Bone marrow smear:
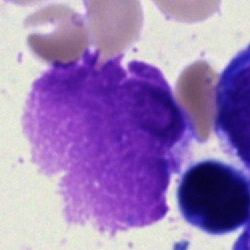 Q: What is shown here?
A: It is an artefact.